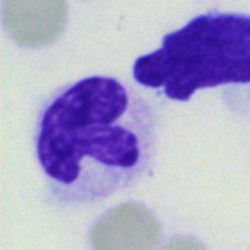 Morphology → polymorphonuclear neutrophil.